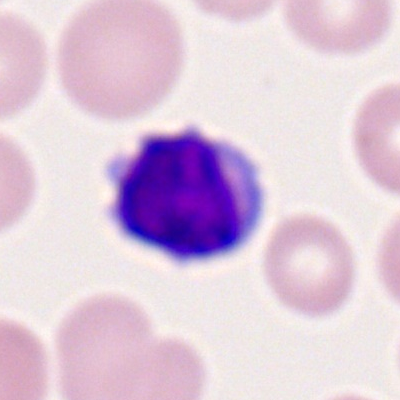
{"cell_type": "lymphocyte", "lineage": "lymphoid"}